Bone marrow aspirate smear: 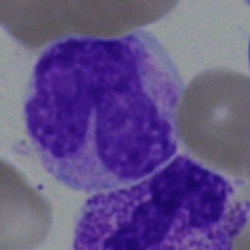 Morphology — stab cell.